250 by 250 pixels · bone marrow smear.
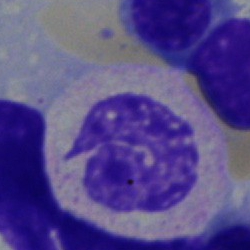

{"cell_type": "segmented neutrophil", "lineage": "myeloid"}